Bone marrow smear. Brightfield, 40× oil-immersion objective. Image size 250×250:
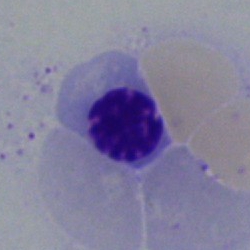 Morphology → erythroblast.